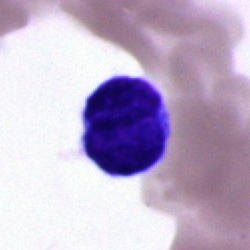 Cell type = lymphocyte.